Bone marrow smear.
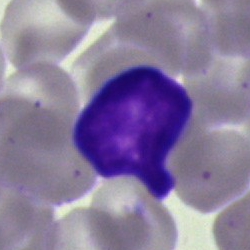 Cell = lymphocyte.